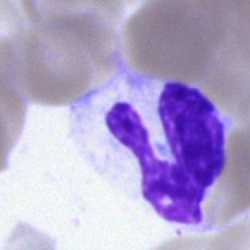
Specimen: bone marrow smear.
Cell type: neutrophil (segmented).